Bone marrow aspirate smear: 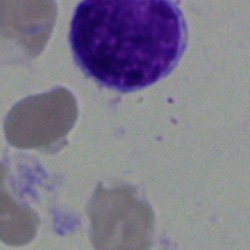 This is a lymphocyte.